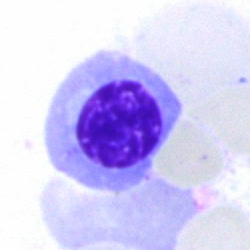
Impression → nucleated red cell.